Bone marrow smear.
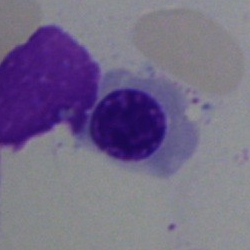 Specimen: bone marrow aspirate smear.
Classification: erythroblast.
Lineage: erythroid.